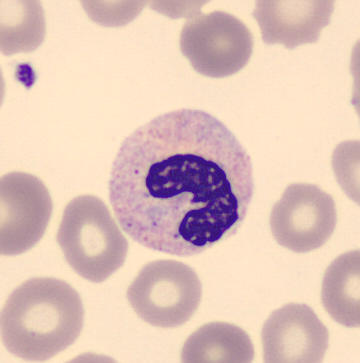
Specimen: peripheral blood film.
Morphological class: band neutrophil.

Image: May-Grünwald-Giemsa-stained.